250×250; May-Grünwald-Giemsa stain; bone marrow aspirate smear
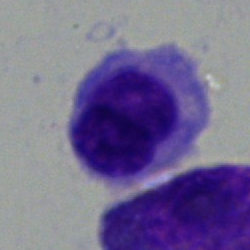 Lymphocyte.